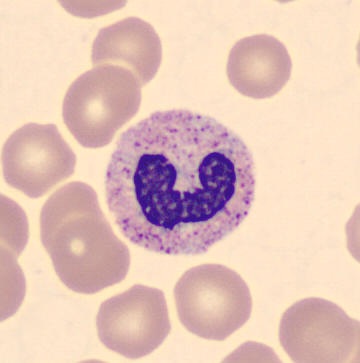Cell = band-form neutrophil.

Preparation: Peripheral blood film.